Bone marrow aspirate smear.
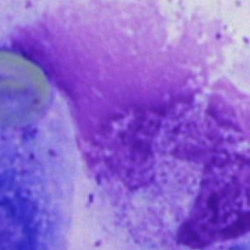

Cell type = artifact.